Bone marrow smear:
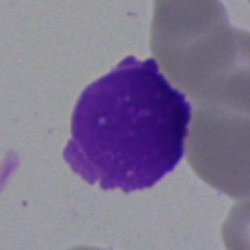
Q: What is shown here?
A: This is an artefact.